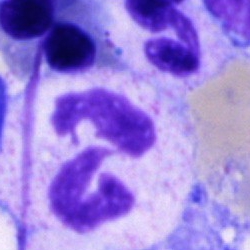
Morphological class = segmented neutrophil.